Bone marrow aspirate smear; May-Grünwald-Giemsa stain: 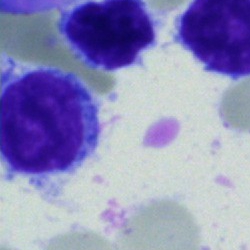This is a lymphocyte.